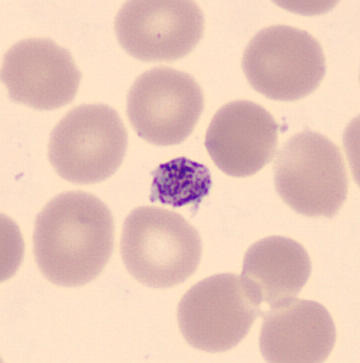Preparation: Peripheral blood film.
{"cell_type": "platelet (thrombocyte)"}